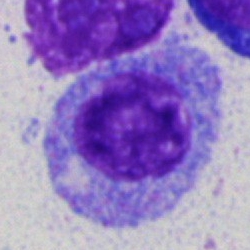 Impression — promyelocyte.